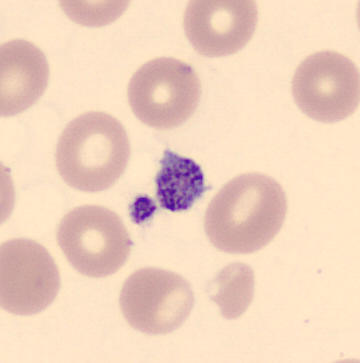This is a platelet. Preparation: CellaVision DM96 digital cell image · peripheral blood film.